Bone marrow aspirate smear.
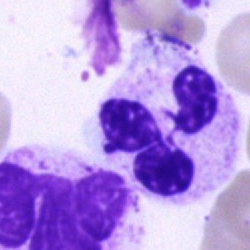 This is a neutrophil (segmented).